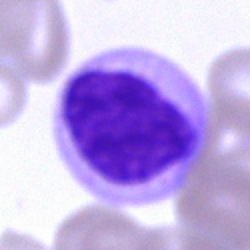 Morphological class — unidentifiable cell.